Bone marrow aspirate smear. 40× oil immersion. Cropped around one cell: 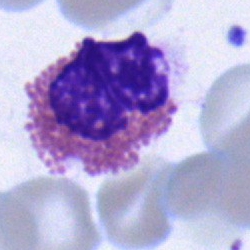 Cell type — eosinophil.